Bone marrow aspirate smear:
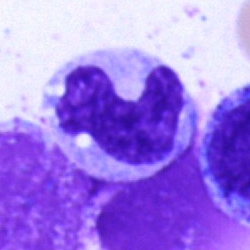Showing a monocyte.